250 by 250 pixels; bone marrow aspirate smear:
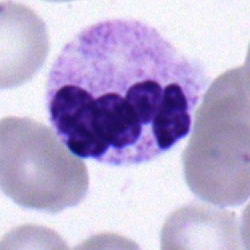 Classification: segmented neutrophil.